MGG-stained. Peripheral blood smear. Single-cell crop: 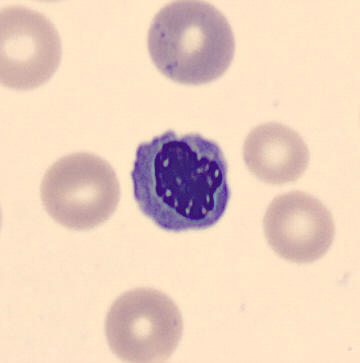
Nucleated red cell.